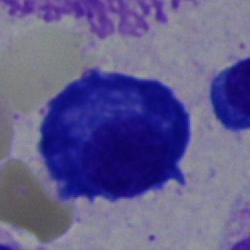 Q: What type of cell is this?
A: Plasma cell.